Brightfield, 40× oil-immersion objective; bone marrow smear; 250 by 250 pixels
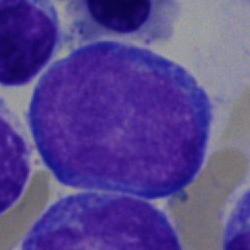The morphological class is pronormoblast.